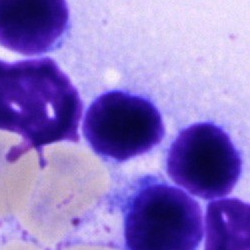 The cell shown is a lymphocyte.